Bone marrow smear:
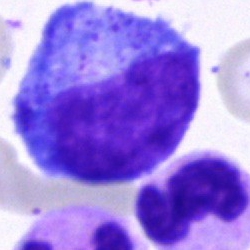Specimen: bone marrow smear.
Cell type: promyelocyte.
Lineage: myeloid.